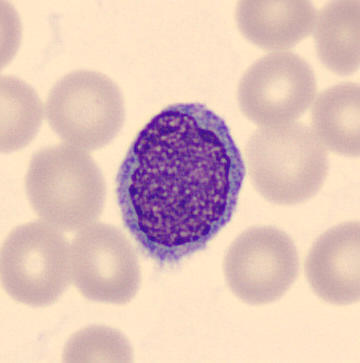Preparation: Peripheral blood film. MGG-stained. 360 by 363 pixels. Showing a monocyte.